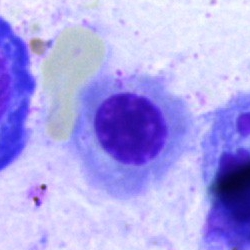
Bone marrow smear showing an erythroblast.